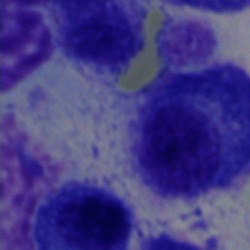The cell is plasmacyte.